250 by 250 pixels. Bone marrow smear
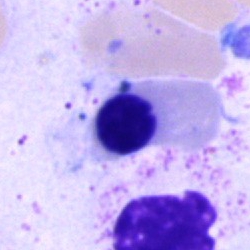Normoblast.